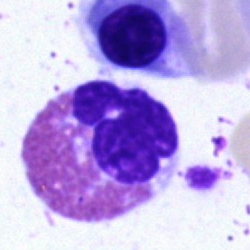
The cell type is eosinophilic granulocyte.